Image size 250×250 · bone marrow smear
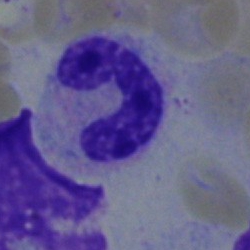 Q: What cell is this?
A: A neutrophil (band).